Bone marrow smear. 40× oil immersion. MGG-stained:
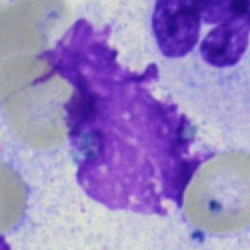
The cell shown is an artifact.